Brightfield microscopy, 40× oil immersion. Bone marrow smear
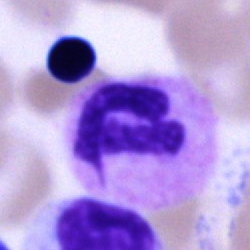 Cell at the center identified as a neutrophil (segmented).